Romanowsky stain · peripheral blood smear · field centered on one cell — 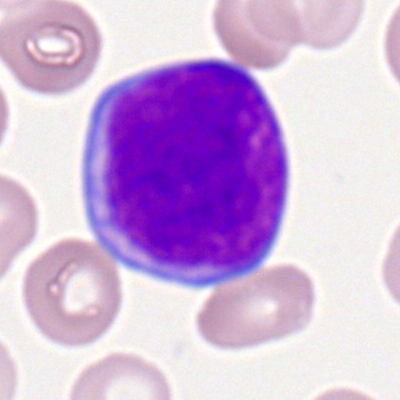
Morphological class = myeloid blast.